Bone marrow aspirate smear · 250×250 px · brightfield, 40× oil-immersion objective
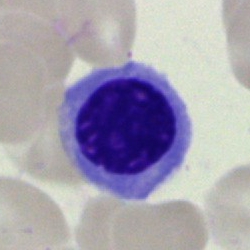The classification is erythroblast.